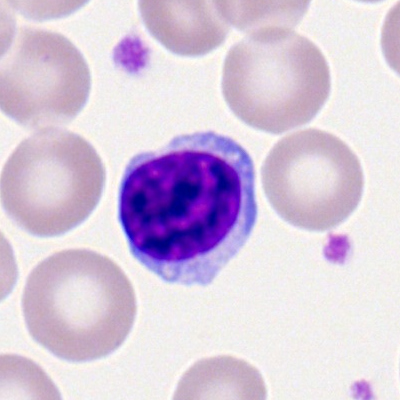Single-cell crop from a peripheral blood smear: lymphocyte.